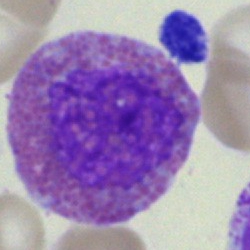
The classification is eosinophilic granulocyte.